40× objective, oil immersion · bone marrow aspirate smear: 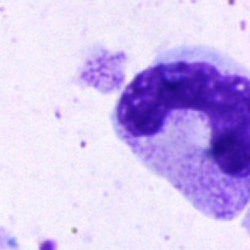Q: What is the morphological classification of this cell?
A: This is a band neutrophil.